Brightfield, 40× oil-immersion objective. Single-cell crop. Bone marrow aspirate smear: 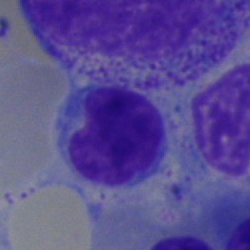

Specimen: bone marrow smear.
Classification: lymphocyte.
Lineage: lymphoid.